MGG-stained · bone marrow aspirate smear: 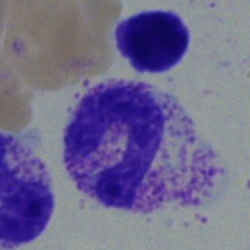
Impression — band-form neutrophil.